Bone marrow smear — 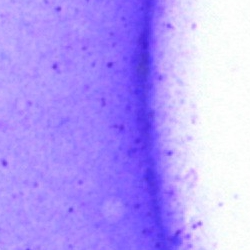

Showing an artefact.